Bone marrow aspirate smear
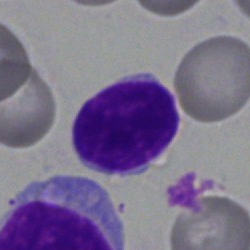 Morphology — lymphocyte.